Bone marrow aspirate smear:
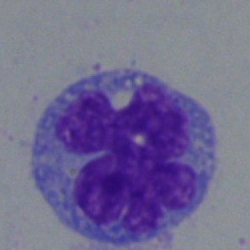
{"cell_type": "monocyte", "lineage": "myeloid"}